Bone marrow aspirate smear.
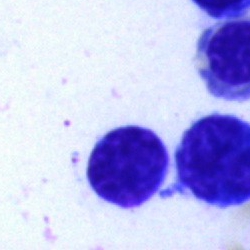

Showing a lymphocyte.